Bone marrow smear.
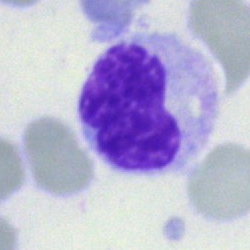 Cell type: band neutrophil.